Bone marrow aspirate smear; 40× objective, oil immersion — 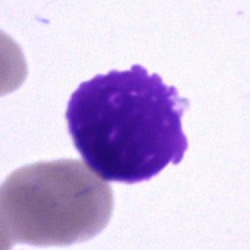 Q: What is shown here?
A: This is an artifact.